Bone marrow smear; cropped around one cell — 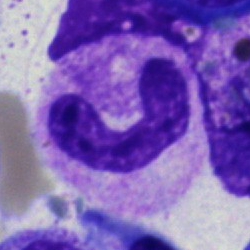 Specimen: bone marrow aspirate smear.
Cell type: band neutrophil.